Bone marrow smear — 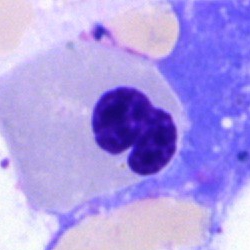

Showing a nucleated red blood cell.